Pappenheim-stained. Bone marrow aspirate smear — 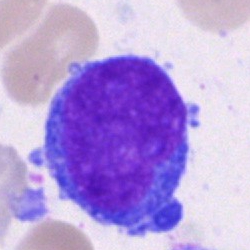Morphology consistent with a blast cell.